Bone marrow smear. 40× objective, oil immersion. Image size 250×250:
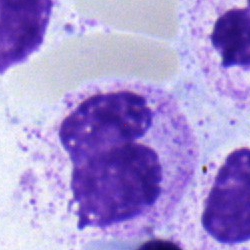
Q: What type of cell is this?
A: Neutrophil (band).